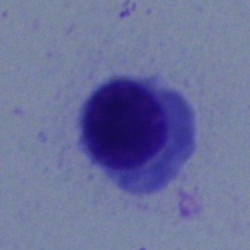 Specimen: bone marrow smear.
Classification: erythroblast.